Peripheral blood smear: 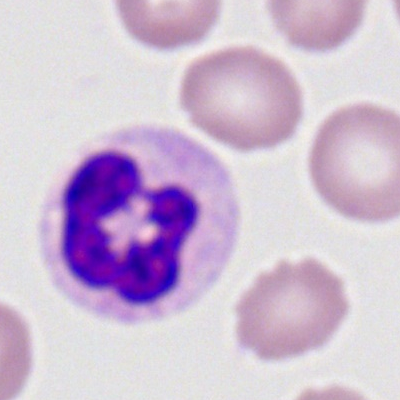A segmented neutrophil.